Bone marrow smear — 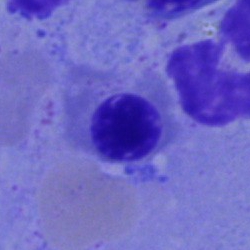

{"cell_type": "erythroblast", "lineage": "erythroid"}